Brightfield, 40× oil-immersion objective. Bone marrow aspirate smear
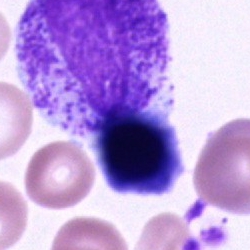 Specimen: bone marrow aspirate smear.
Classification: unidentifiable cell.